Bone marrow aspirate smear:
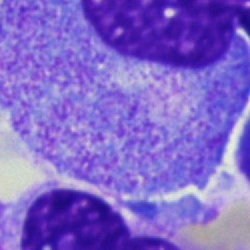The cell shown is a progranulocyte.